May-Grünwald-Giemsa/Pappenheim stain; brightfield microscopy, 40× oil immersion; bone marrow smear
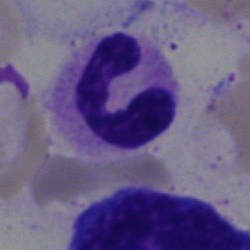
Q: What is shown here?
A: Segmented neutrophil.